Bone marrow smear — 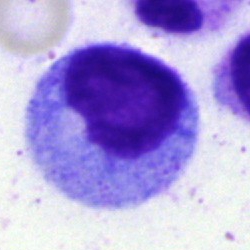
This is a myelocyte.